Bone marrow smear. Pappenheim-stained.
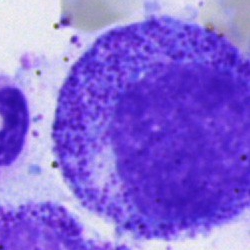

Q: What is the morphological classification of this cell?
A: It is a progranulocyte.